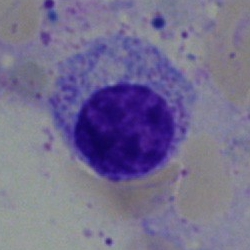Single-cell crop from a bone marrow smear: myelocyte.